Bone marrow aspirate smear:
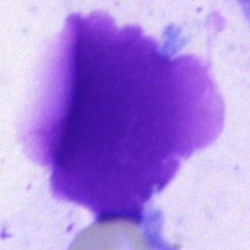
Classification = artifact.